May Grünwald-Giemsa stain · peripheral blood smear — 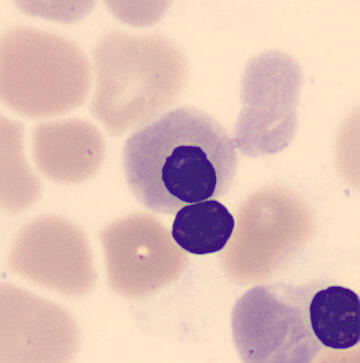 Normoblast.